Bone marrow smear.
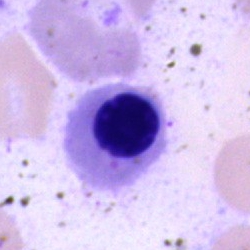

{"cell_type": "nucleated red cell", "lineage": "erythroid"}